Cropped around one cell; bone marrow smear; 40× oil immersion:
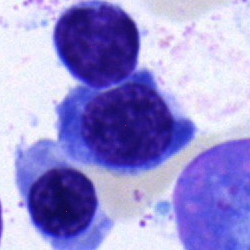
Specimen: bone marrow aspirate smear.
Cell: erythroblast.
Lineage: erythroid.